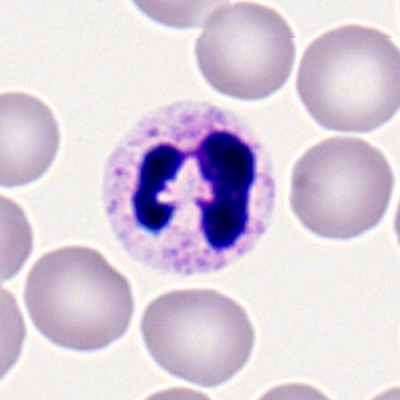
A polymorphonuclear neutrophil.